Bone marrow smear:
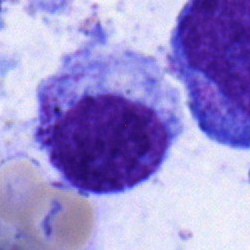Specimen: bone marrow aspirate smear.
Cell type: myelocyte.
Lineage: myeloid.